100× objective, oil immersion. Peripheral blood film. 400×400 — 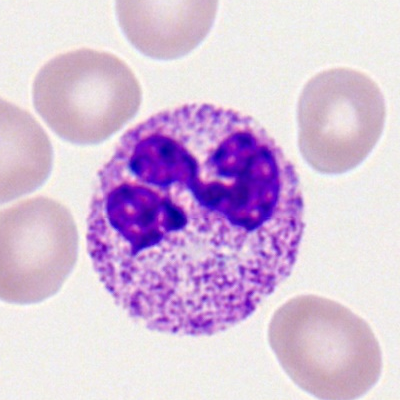
The cell shown is a neutrophil (segmented).